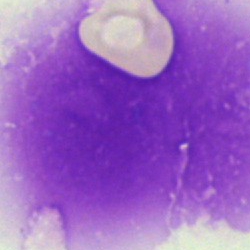

The classification is artifact.